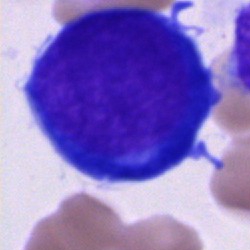Cell at the center identified as a proerythroblast.